Bone marrow aspirate smear
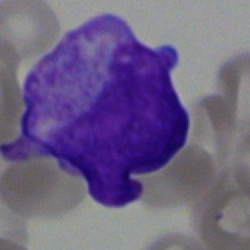
A blast.